Bone marrow smear:
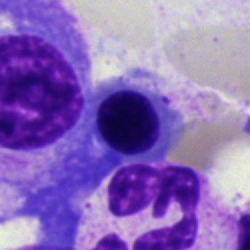

Morphology consistent with a nucleated red blood cell.